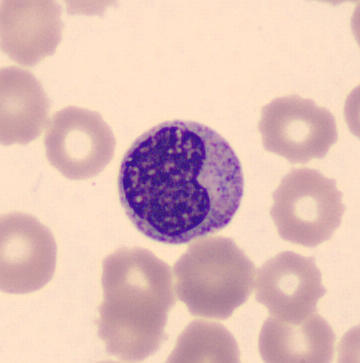

Preparation: MGG-stained · peripheral blood film. Classification — metamyelocyte.